Bone marrow aspirate smear. MGG-stained: 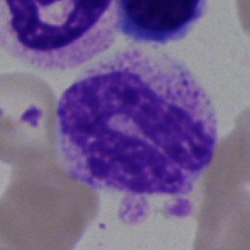
The cell shown is a neutrophil (segmented).